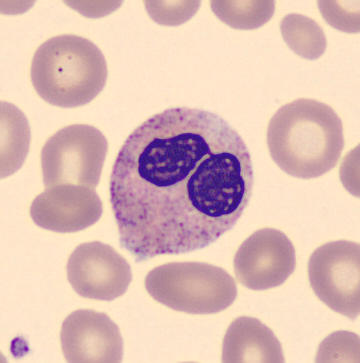{"cell_type": "neutrophil (segmented)"} Acquisition: Peripheral blood film.